Single-cell crop. Bone marrow smear:
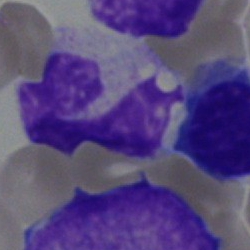 A neutrophil (segmented).